250×250. Bone marrow smear. Pappenheim-stained:
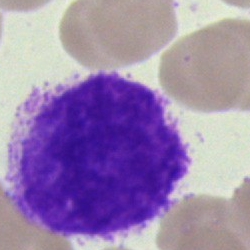 Cell at the center identified as an artefact.